250 by 250 pixels. Bone marrow aspirate smear.
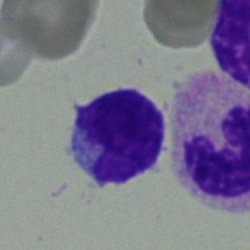 A lymphocyte.